Bone marrow aspirate smear.
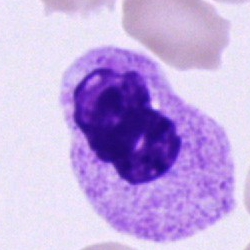

This is a segmented neutrophil.